Bone marrow smear · image size 250×250.
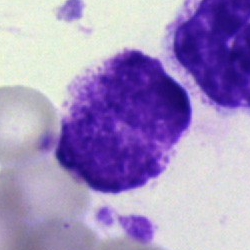Artifact.